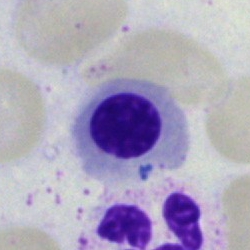 Morphology → nucleated red blood cell.